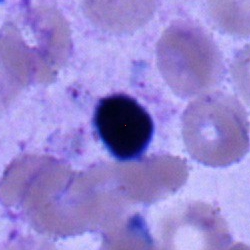

Morphology consistent with a lymphocyte.